Bone marrow smear. May-Grünwald-Giemsa/Pappenheim stain
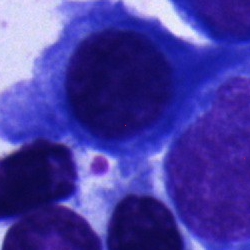Specimen: bone marrow smear.
Classification: plasmacyte.
Lineage: lymphoid.